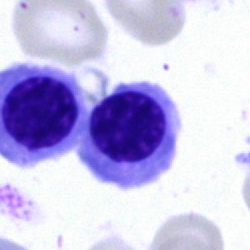 Bone marrow smear showing a normoblast.